Brightfield, 40× oil-immersion objective · May-Grünwald-Giemsa stain · bone marrow aspirate smear — 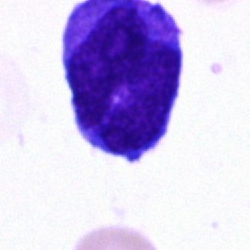

Q: Which cell type is shown here?
A: A blast.